Bone marrow aspirate smear; 250 by 250 pixels — 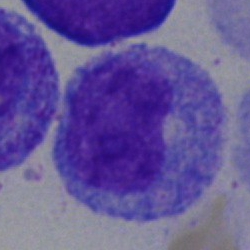

This is a progranulocyte.